400 by 400 pixels. Romanowsky-type stain. Peripheral blood smear
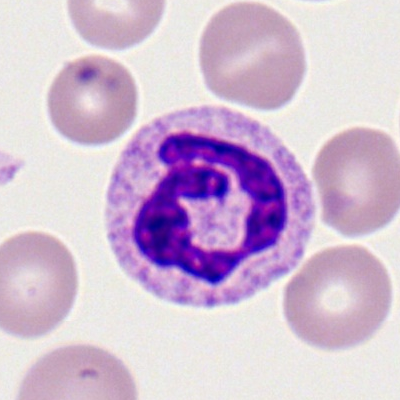Specimen: peripheral blood film.
Classification: segmented neutrophil.
Lineage: myeloid.